Bone marrow aspirate smear — 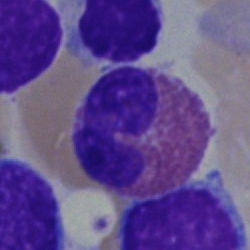 {"cell_type": "eosinophil"}